Bone marrow smear · 250 by 250 pixels:
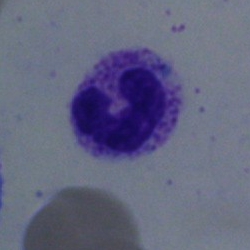
Specimen: bone marrow aspirate smear.
Classification: neutrophil (segmented).
Lineage: myeloid.